250×250 px; bone marrow smear; MGG-stained
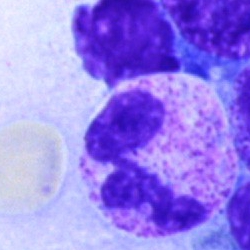

Specimen: bone marrow aspirate smear.
Classification: segmented neutrophil.